Bone marrow aspirate smear:
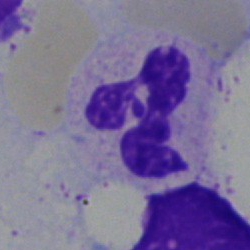 Classification: polymorphonuclear neutrophil.